Bone marrow smear. May-Grünwald-Giemsa stain. 40× oil immersion: 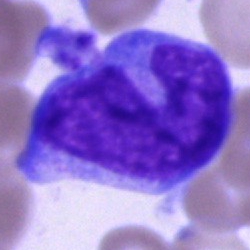

Classification — blast cell.